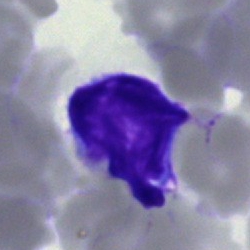 {"cell_type": "lymphocyte"}